Bone marrow smear.
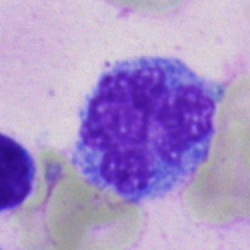

The cell is monocyte.